Bone marrow aspirate smear:
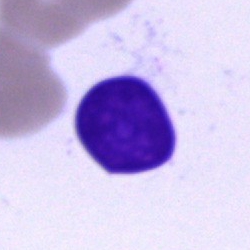
Morphological class — artefact.